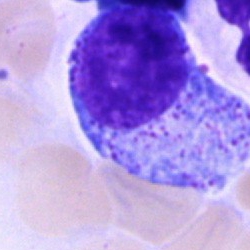
A promyelocyte.